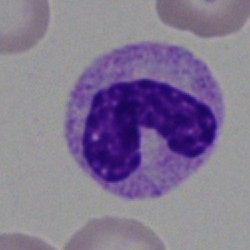 Cell type = neutrophil (band).